Single-cell crop. Bone marrow smear. Brightfield, 40× oil-immersion objective:
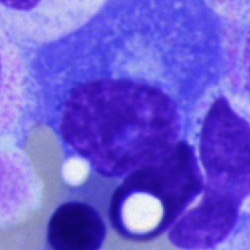
Impression — plasmacyte.